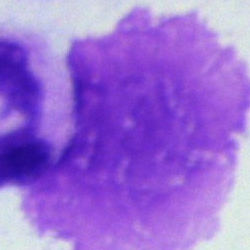

This is an artifact.